Bone marrow smear:
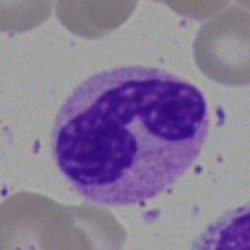

Showing a segmented neutrophil.